Bone marrow aspirate smear:
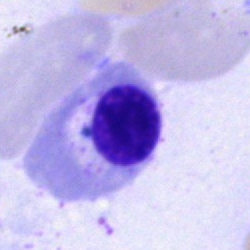

Impression — normoblast.